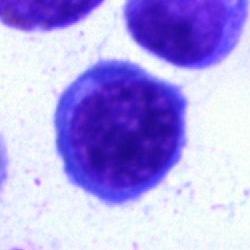 Bone marrow aspirate smear, cell at the center — nucleated red blood cell.